Peripheral blood smear
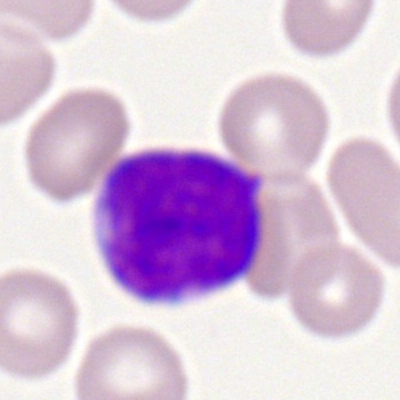 Classification — myeloblast.